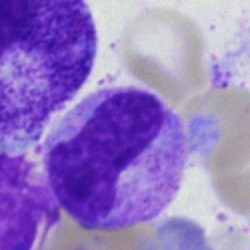
Morphology consistent with a stab cell.